Peripheral blood film — 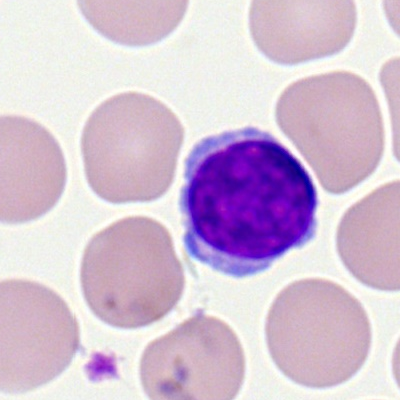

A typical lymphocyte.